Bone marrow aspirate smear — 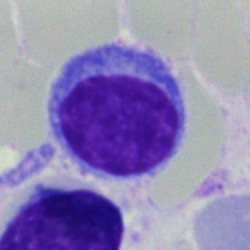

Q: What is shown here?
A: Lymphocyte.